Bone marrow smear.
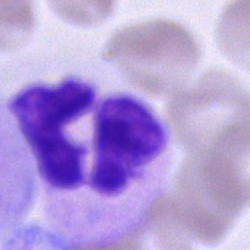

Cell — neutrophil (segmented).